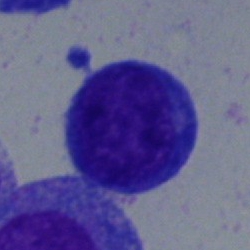

Morphology consistent with a blast.